Peripheral blood smear. 400×400 px. M8 digital microscope (Precipoint), 100× oil immersion: 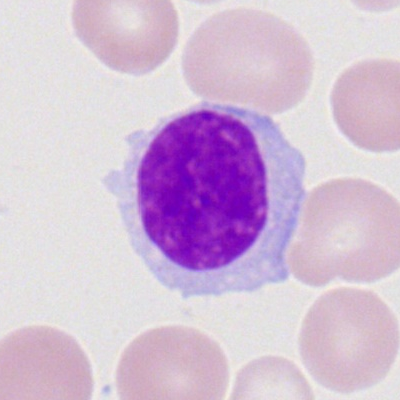

{"cell_type": "lymphocyte", "lineage": "lymphoid"}